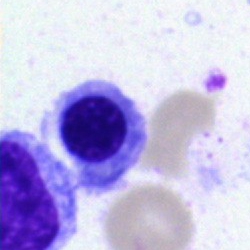

Q: What cell is this?
A: This is an erythroblast.